Bone marrow smear: 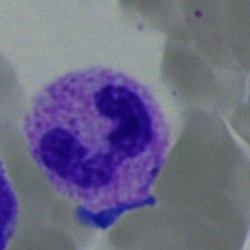

Classification — segmented neutrophil.